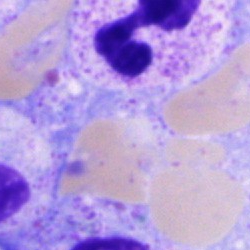 Morphological class = polymorphonuclear neutrophil.